Bone marrow aspirate smear. 250×250 px:
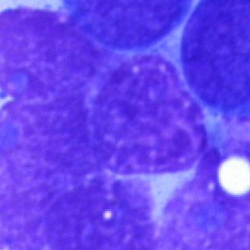 The cell shown is an artefact.